100× oil immersion. Peripheral blood film:
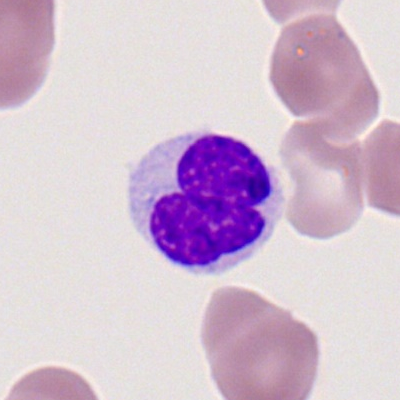
This is a monocyte.